Bone marrow aspirate smear:
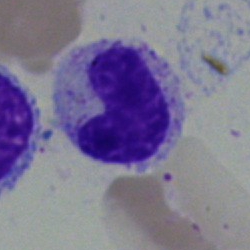
Cell at the center identified as a neutrophil (band).